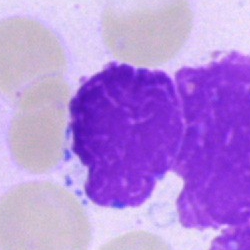 Cell — artefact.